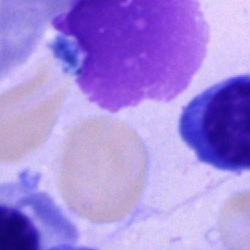
Morphological class: artifact.